Bone marrow smear · brightfield microscopy, 40× oil immersion — 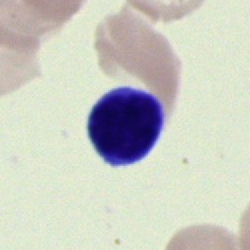

Morphology — lymphocyte.